Bone marrow smear
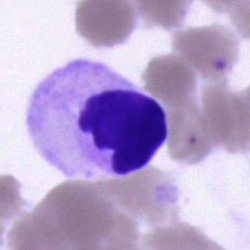Cell at the center identified as an artefact.